Bone marrow aspirate smear.
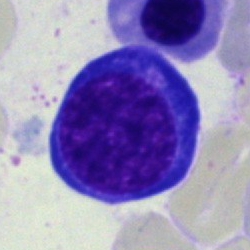Specimen: bone marrow aspirate smear.
Classification: erythroblast.
Lineage: erythroid.